Bone marrow aspirate smear: 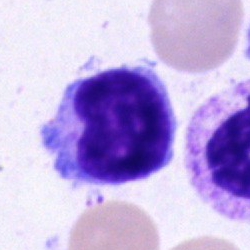

Cell at the center identified as a lymphocyte.